Bone marrow aspirate smear: 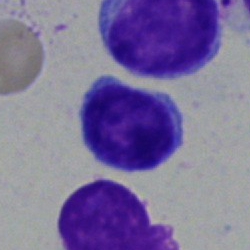
Q: What cell is this?
A: It is a lymphocyte.